Bone marrow smear.
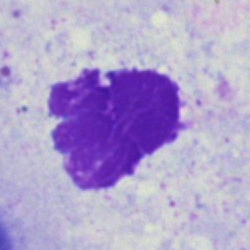 Cell at the center identified as an artifact.